40× objective, oil immersion. Bone marrow aspirate smear:
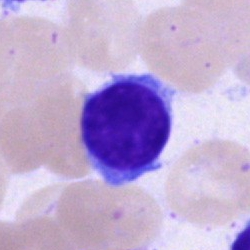A lymphocyte.